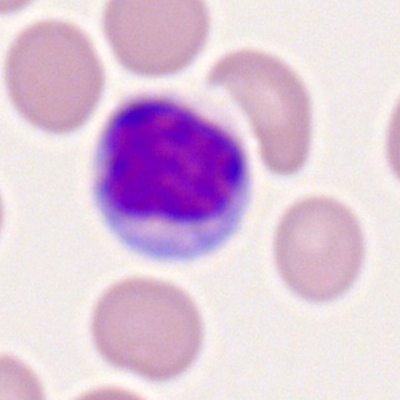

Morphological class = typical lymphocyte.